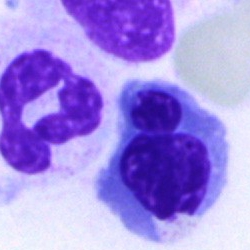

Bone marrow aspirate smear, cell at the center — normoblast.